Image size 250×250 · Pappenheim-stained · bone marrow aspirate smear: 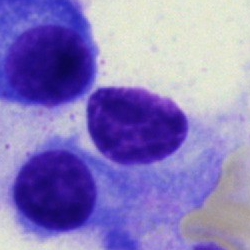 The cell is plasmacyte.